Bone marrow aspirate smear · 250×250 px
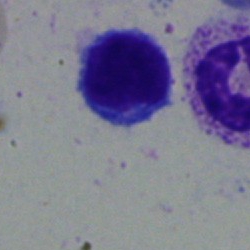

Q: Identify the cell.
A: A lymphocyte.